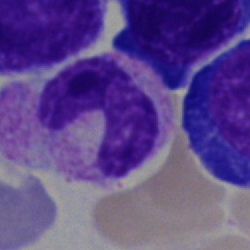{"cell_type": "stab cell"}